Bone marrow aspirate smear: 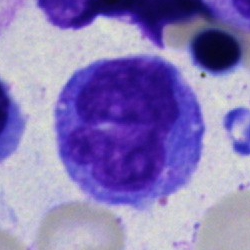 Morphological class: monocyte.